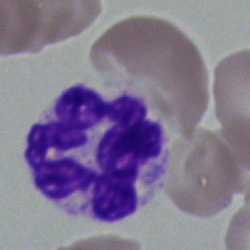The cell shown is a neutrophil (segmented).